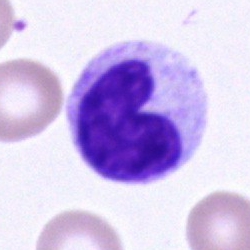
Unidentifiable cell.